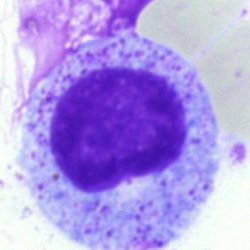

Bone marrow smear showing a myelocyte.